Bone marrow aspirate smear: 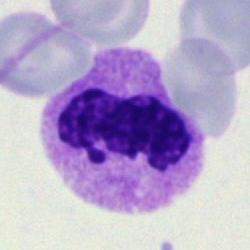 Impression — neutrophil (segmented).